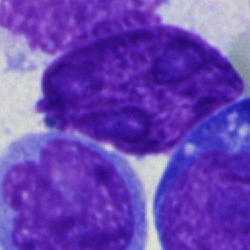

This is a blast.